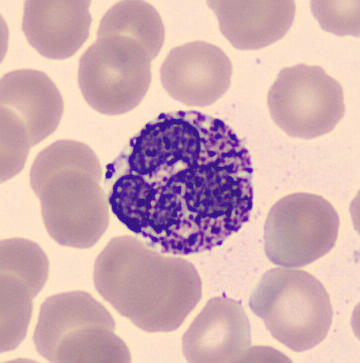

Cell: basophilic granulocyte.